Bone marrow smear; cropped around one cell: 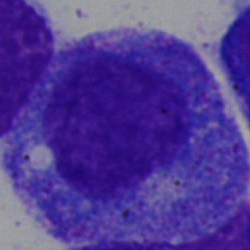

Morphological class: promyelocyte.